40× objective, oil immersion; bone marrow smear; field centered on one cell — 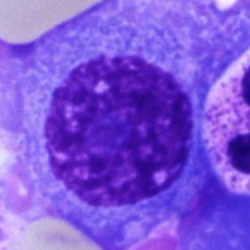This is a plasma cell.